Peripheral blood smear:
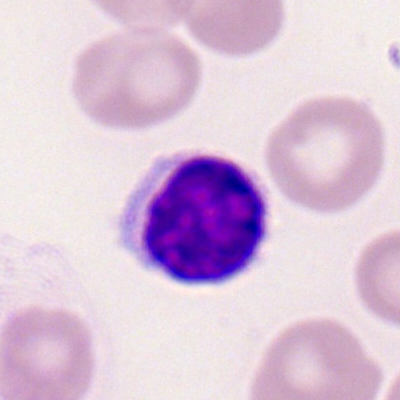
Q: Which cell type is shown here?
A: Lymphocyte.